Bone marrow smear · brightfield, 40× oil-immersion objective — 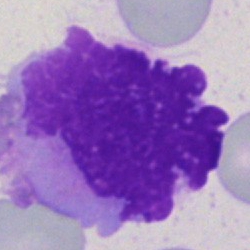 Impression — artifact.